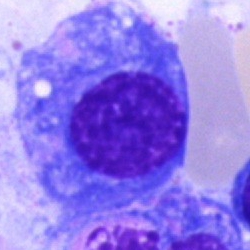
Showing a plasmacyte.